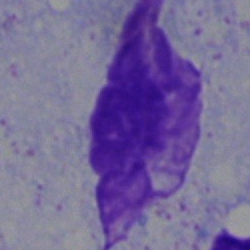
Morphological class — artifact.